Bone marrow aspirate smear.
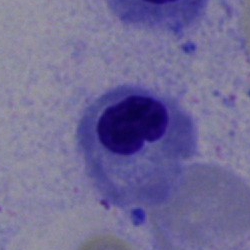

Q: What is shown here?
A: Erythroblast.